Cell of interest centered in the field · bone marrow aspirate smear.
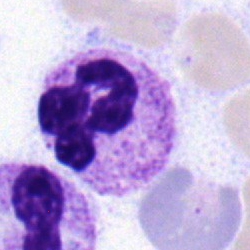Morphology consistent with a polymorphonuclear neutrophil.